Peripheral blood smear.
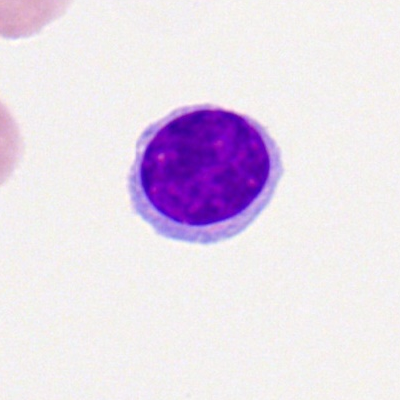

Morphological class = lymphocyte.